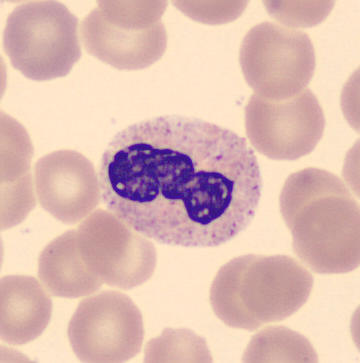
Q: What cell is this?
A: Polymorphonuclear neutrophil.

Acquisition: Peripheral blood smear · 360×363.